Brightfield microscopy, 40× oil immersion. Bone marrow aspirate smear.
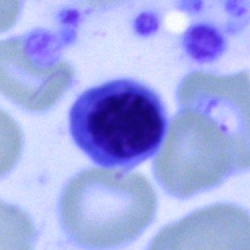Morphology consistent with a nucleated red cell.